Image size 250×250; bone marrow aspirate smear.
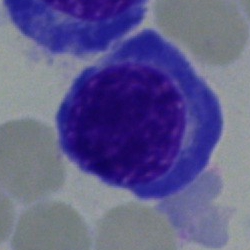Proerythroblast.